Cell of interest centered in the field. Bone marrow smear: 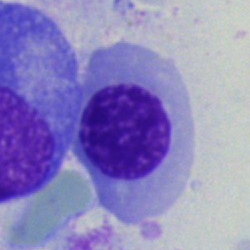
The cell type is normoblast.